250×250 px; 40× oil immersion; bone marrow aspirate smear
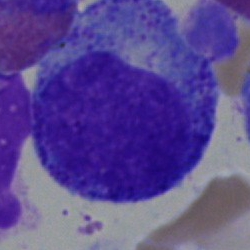

Cell: promyelocyte.